Bone marrow aspirate smear · MGG-stained:
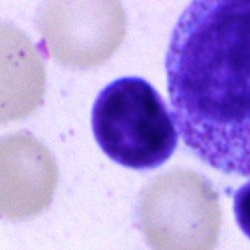 Q: What is shown here?
A: Lymphocyte.